Bone marrow aspirate smear
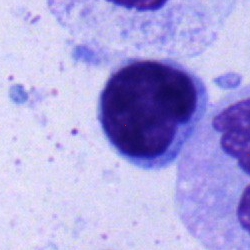Cell = lymphocyte.